Bone marrow aspirate smear · 250×250 — 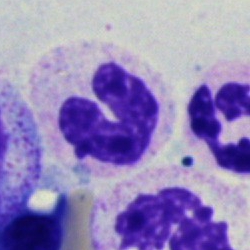 Cell at the center identified as a neutrophil (band).